Bone marrow smear: 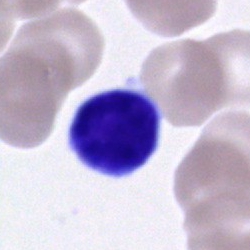

The cell shown is a lymphocyte.